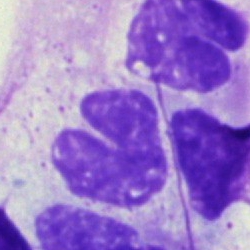

A neutrophil (band) on a bone marrow smear.